Bone marrow smear: 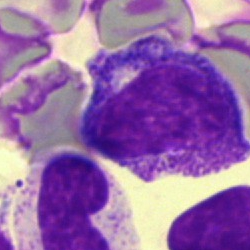A myelocyte.